Bone marrow aspirate smear · 250×250 · MGG-stained
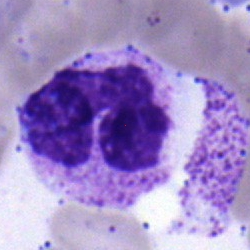The cell shown is a neutrophil (band).